Peripheral blood film: 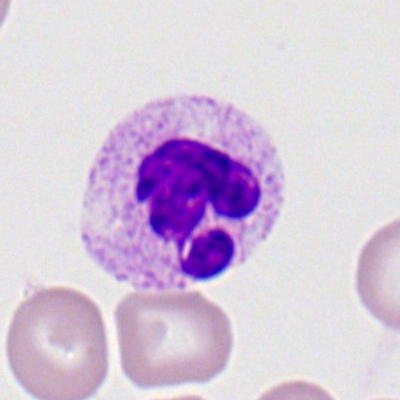

Q: Which cell type is shown here?
A: This is a neutrophil (segmented).